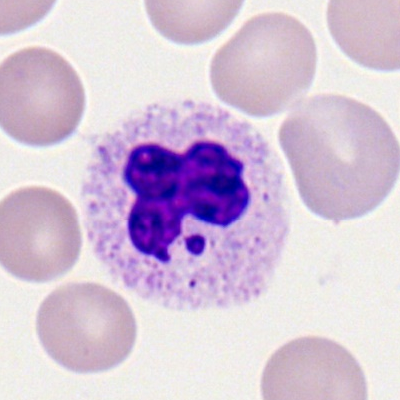Q: What is the morphological classification of this cell?
A: A segmented neutrophil.